250 by 250 pixels · bone marrow smear · MGG-stained: 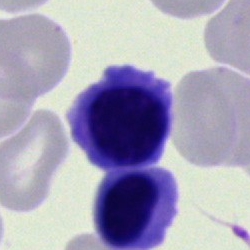A nucleated red cell.